Bone marrow smear.
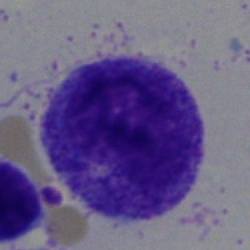
The cell shown is a progranulocyte.